Peripheral blood film · single-cell crop: 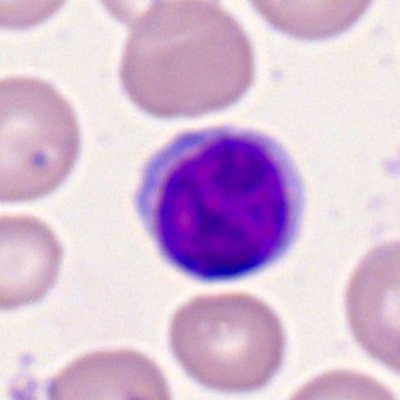Q: Which cell type is shown here?
A: A lymphocyte.